Bone marrow aspirate smear:
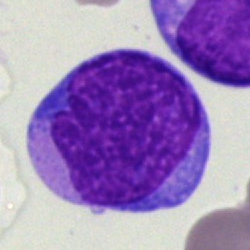Q: What is shown here?
A: A blast.